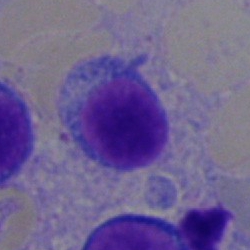Morphological class: lymphocyte.